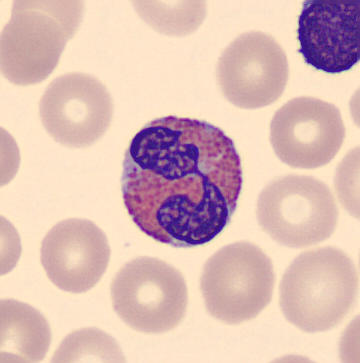 Showing an eosinophil.
Peripheral blood smear.